Bone marrow smear · 250×250 px · cropped around one cell — 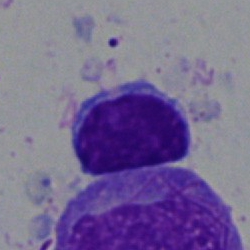

Q: Identify the cell.
A: Lymphocyte.